Bone marrow smear
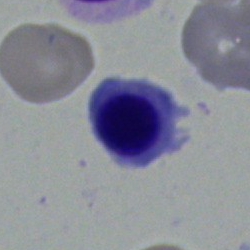

This is a normoblast.